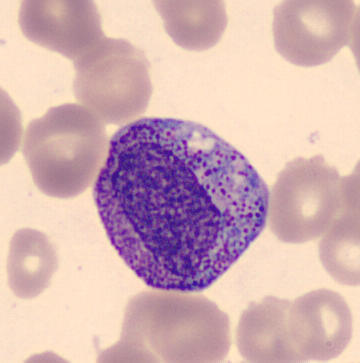Peripheral blood smear.

Cell at the center identified as a promyelocyte.